Bone marrow smear; May-Grünwald-Giemsa stain: 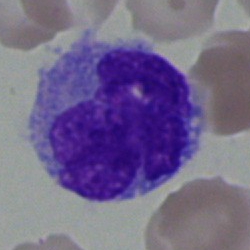 Morphology — monocyte.